40× objective, oil immersion · May-Grünwald-Giemsa stain · bone marrow smear: 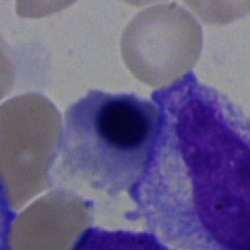
The morphological class is normoblast.